Bone marrow smear — 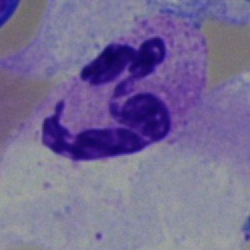Segmented neutrophil.